Bone marrow aspirate smear. Brightfield microscopy, 40× oil immersion. Image size 250×250: 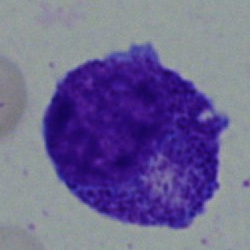 Impression — promyelocyte.